May-Grünwald-Giemsa stain; bone marrow aspirate smear; cropped around one cell
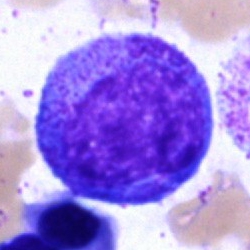 The cell shown is a progranulocyte.